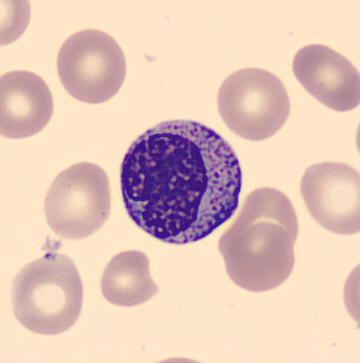

Q: What cell is this?
A: A metamyelocyte. Preparation: Peripheral blood film.